Peripheral blood smear.
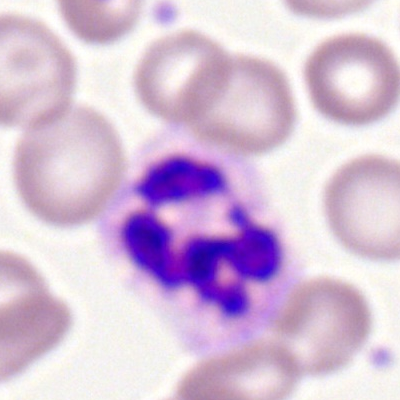Showing a segmented neutrophil.